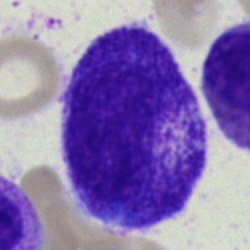 Q: What cell is this?
A: This is a promyelocyte.